Bone marrow aspirate smear:
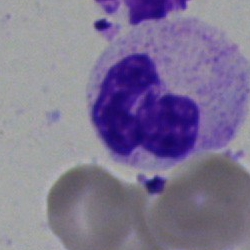
{"cell_type": "polymorphonuclear neutrophil", "lineage": "myeloid"}